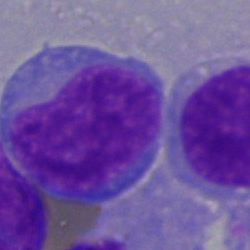Q: What cell is this?
A: A blast cell.